Bone marrow smear. May-Grünwald-Giemsa stain — 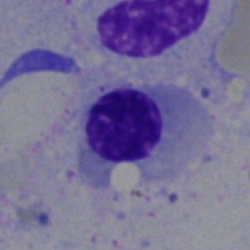Nucleated red cell.